Bone marrow aspirate smear:
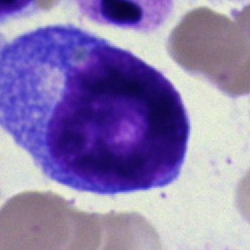A progranulocyte.